May-Grünwald-Giemsa/Pappenheim stain; image size 250×250; bone marrow aspirate smear — 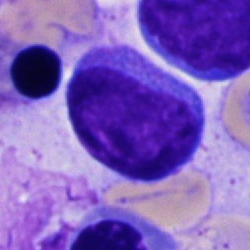

Morphological class = blast.